Bone marrow aspirate smear
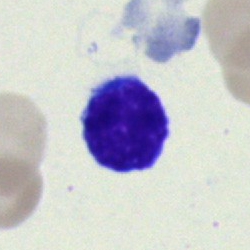 Q: What is shown here?
A: It is a lymphocyte.